Bone marrow aspirate smear
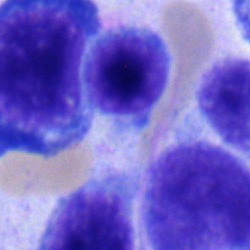

Specimen: bone marrow aspirate smear.
Morphological class: lymphocyte.